Field centered on one cell; peripheral blood smear; Romanowsky-type stain — 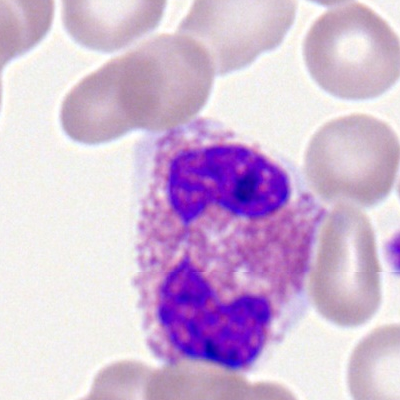

An eosinophil.